Bone marrow aspirate smear
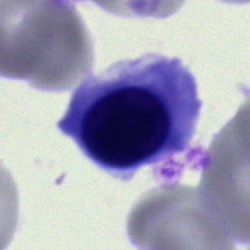
Impression → erythroblast.